Bone marrow aspirate smear; 40× oil immersion:
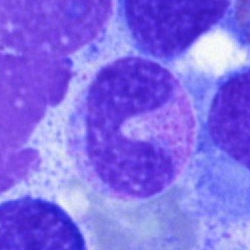
Cell type = neutrophil (band).